Bone marrow smear
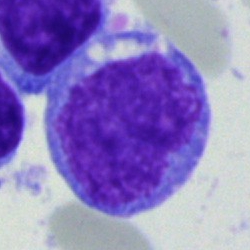Q: Identify the cell.
A: It is an immature lymphocyte.